Image size 250×250; May-Grünwald-Giemsa stain; bone marrow smear — 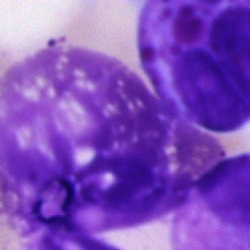

The cell shown is an artefact.